Bone marrow smear · MGG-stained.
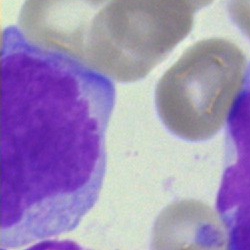

This is a blast cell.